Peripheral blood smear. 400 by 400 pixels
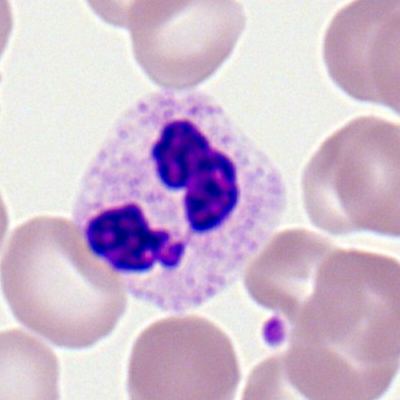This is a polymorphonuclear neutrophil.